Bone marrow aspirate smear — 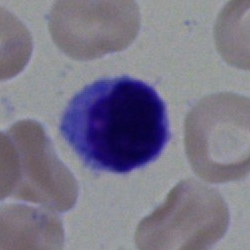Impression → lymphocyte.